Peripheral blood smear
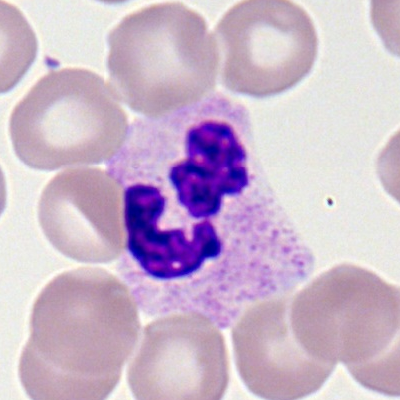Morphological class = neutrophil (segmented).